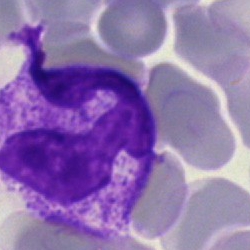 A band neutrophil.